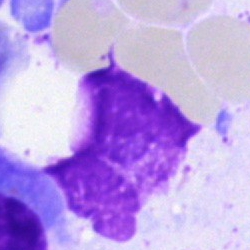Cell at the center identified as an artefact.